250×250. Cropped around one cell. Bone marrow aspirate smear — 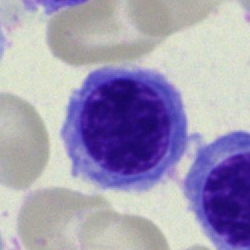 Impression → normoblast.